Bone marrow smear
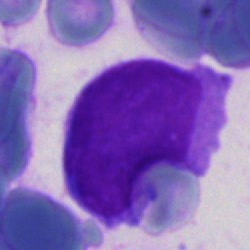

The cell shown is a blast.